Bone marrow smear.
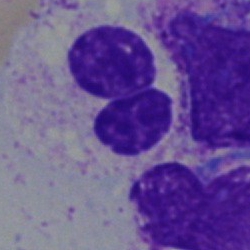
Cell — band-form neutrophil.